Peripheral blood film:
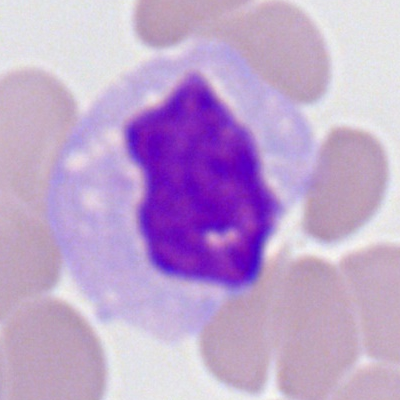 Q: Which cell type is shown here?
A: Monocyte.